Bone marrow aspirate smear.
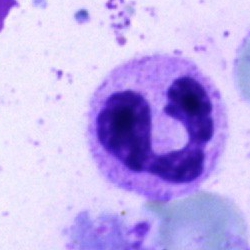
Q: What is shown here?
A: It is a polymorphonuclear neutrophil.